Bone marrow aspirate smear.
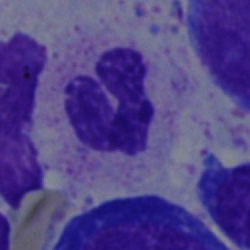Showing a polymorphonuclear neutrophil.